Bone marrow smear · May-Grünwald-Giemsa/Pappenheim stain: 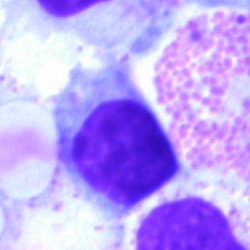

Morphological class = lymphocyte.